250 by 250 pixels. Bone marrow aspirate smear
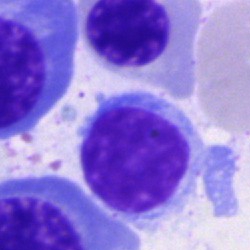

Q: Identify the cell.
A: It is a lymphocyte.